Bone marrow aspirate smear: 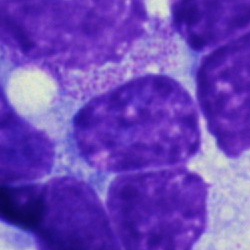 An artefact.